40× oil immersion. Bone marrow smear. Cell of interest centered in the field
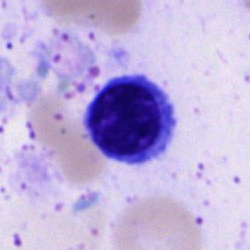 A lymphocyte.